Brightfield, 40× oil-immersion objective; single-cell crop; bone marrow aspirate smear: 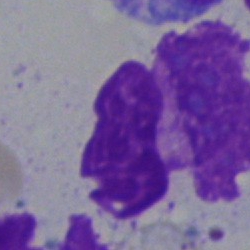
Q: What is shown here?
A: An artifact.